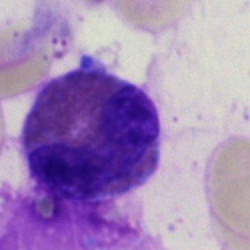Morphological class: eosinophil.